MGG-stained; bone marrow aspirate smear; image size 250×250: 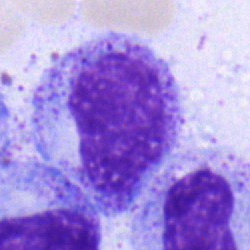
A myelocyte.